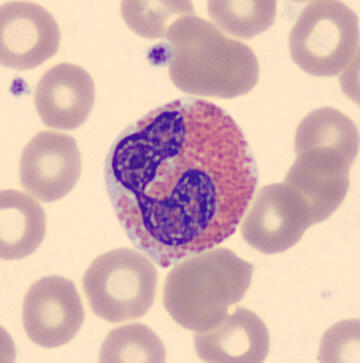Cell = eosinophil.
Peripheral blood film.